Peripheral blood smear: 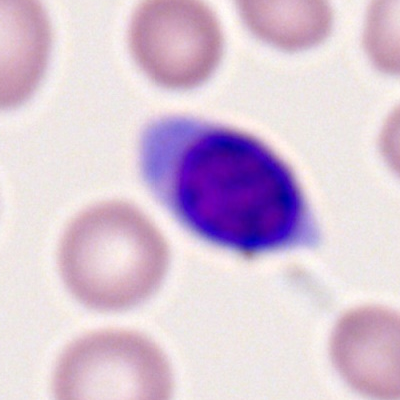

Specimen: peripheral blood film.
Cell: typical lymphocyte.
Lineage: lymphoid.